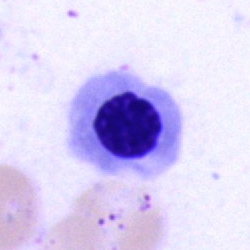
Cell type: nucleated red cell.